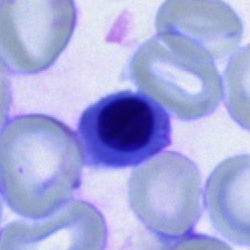 Cell type — erythroblast.